Bone marrow smear: 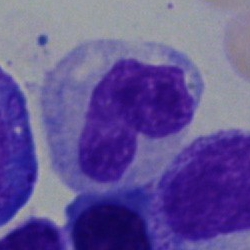 Impression — stab cell.